Bone marrow aspirate smear
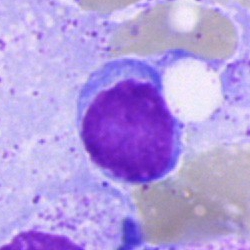 A lymphocyte.